250×250 px · bone marrow aspirate smear: 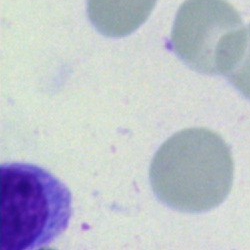
Impression → unidentifiable cell.